Image size 250×250 · field centered on one cell · bone marrow aspirate smear.
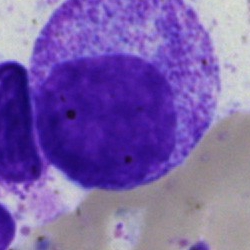Showing a myelocyte.